Bone marrow aspirate smear: 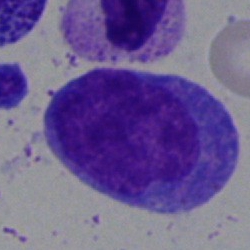{"cell_type": "promyelocyte"}